Cell of interest centered in the field; bone marrow aspirate smear; 250×250 px
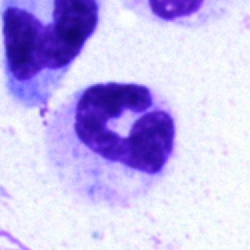 Specimen: bone marrow smear.
Morphological class: neutrophil (segmented).
Lineage: myeloid.